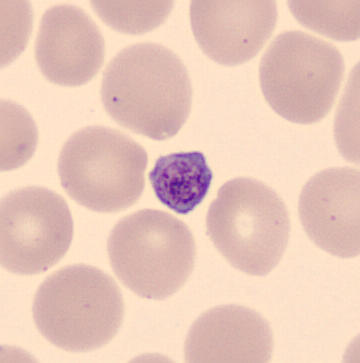

Classification: platelet (thrombocyte).